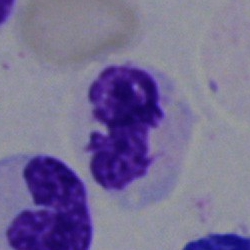

Single-cell crop from a bone marrow smear: segmented neutrophil.